Peripheral blood film.
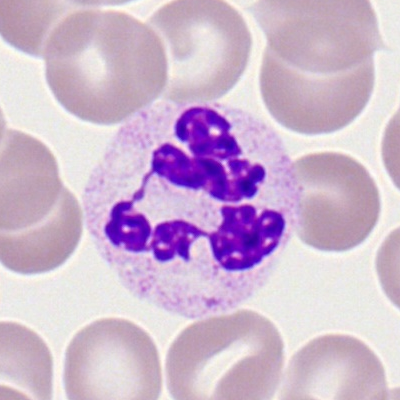Cell type — neutrophil (segmented).